40× oil immersion · MGG-stained · bone marrow smear:
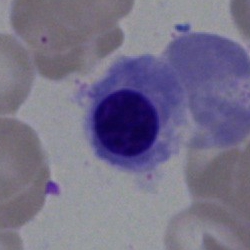{"cell_type": "nucleated red cell"}